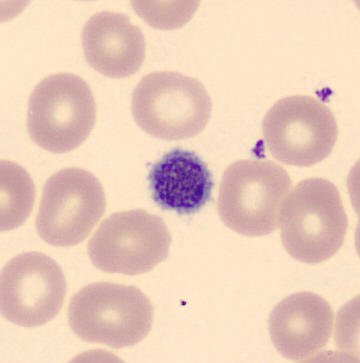 Thrombocyte. Image: MGG-stained; peripheral blood film; imaged on a CellaVision DM96 analyser.